Bone marrow smear:
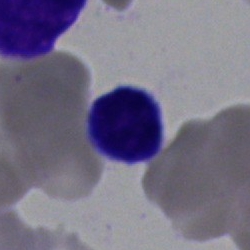
Q: Which cell type is shown here?
A: A lymphocyte.